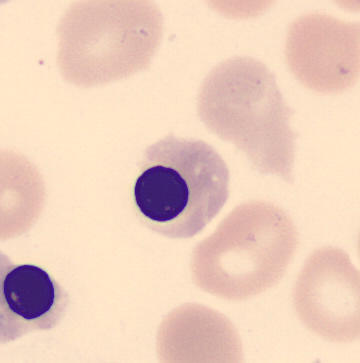

Acquisition: Peripheral blood film; image size 360×363.

Morphological class — nucleated red cell.